Bone marrow aspirate smear · 250×250 · brightfield, 40× oil-immersion objective — 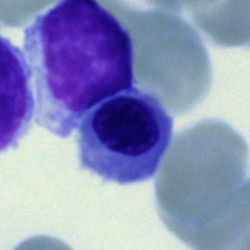

A nucleated red blood cell.